Pappenheim-stained. Bone marrow smear. 250×250 px:
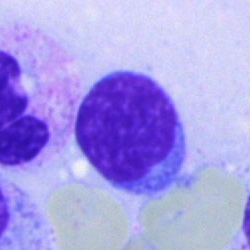
Morphology → lymphocyte.